Bone marrow smear · MGG-stained
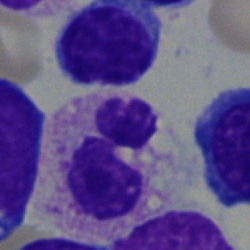Specimen: bone marrow smear.
Cell: neutrophil (segmented).